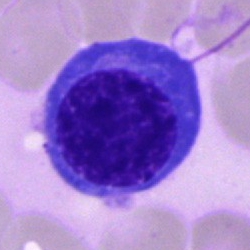 Classification: normoblast.